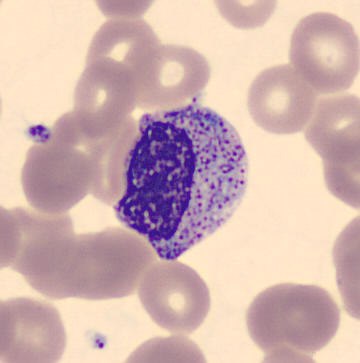

Morphology → metamyelocyte. Preparation: 360×363 px · peripheral blood film.